Bone marrow smear: 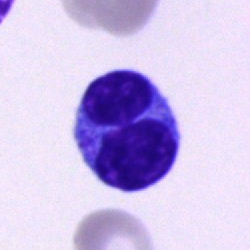Impression — artefact.